Bone marrow smear
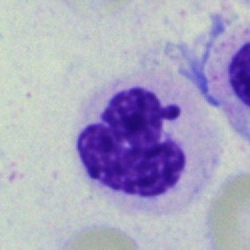 The classification is segmented neutrophil.